Single-cell crop · peripheral blood film:
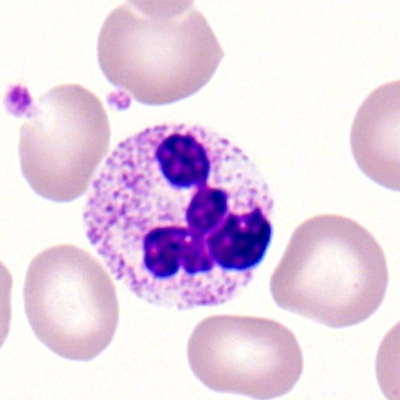
Specimen: peripheral blood film.
Morphological class: polymorphonuclear neutrophil.
Lineage: myeloid.